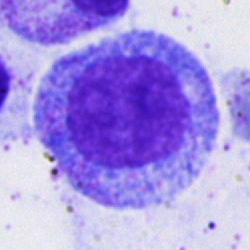
Classification — progranulocyte.